Bone marrow smear · field centered on one cell — 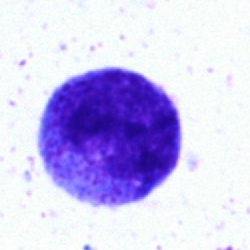Promyelocyte.